Bone marrow smear
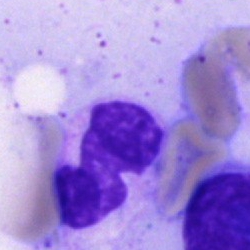Q: Which cell type is shown here?
A: It is a polymorphonuclear neutrophil.